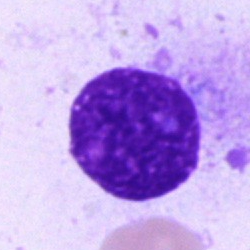
An artefact on a bone marrow smear.